Bone marrow smear
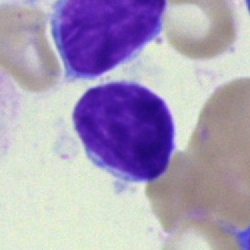 The cell shown is a lymphocyte.